Bone marrow smear — 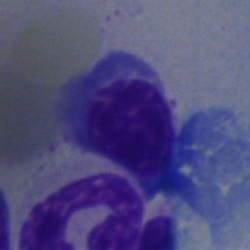Morphology — normoblast.